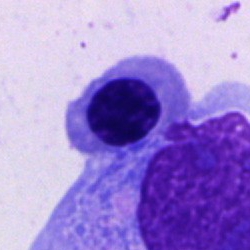

The cell shown is a normoblast.